Bone marrow smear · cropped around one cell:
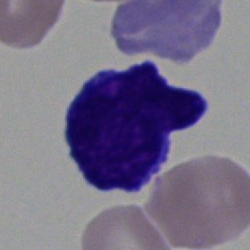 Morphology consistent with a blast.